Bone marrow aspirate smear · 250×250: 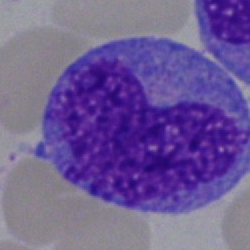Morphology consistent with a monocyte.